Cell of interest centered in the field · bone marrow smear · 40× oil immersion — 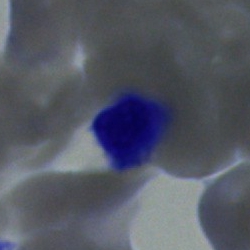
Q: What is the morphological classification of this cell?
A: A lymphocyte.